Bone marrow smear. Cell of interest centered in the field.
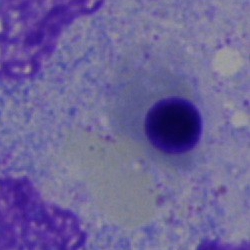

Specimen: bone marrow smear.
Cell: normoblast.
Lineage: erythroid.